250 by 250 pixels; bone marrow smear: 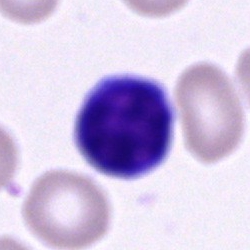Morphological class: lymphocyte.